Bone marrow smear — 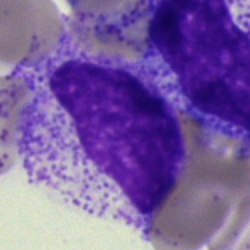Morphology → metamyelocyte.